Brightfield, 40× oil-immersion objective; bone marrow aspirate smear:
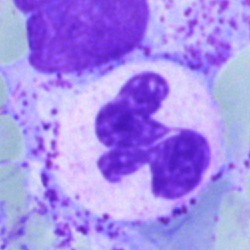This is a neutrophil (segmented).